Bone marrow aspirate smear:
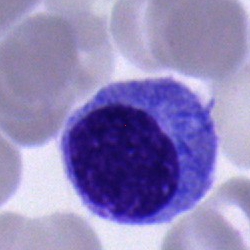
Classification: promyelocyte.